Peripheral blood smear:
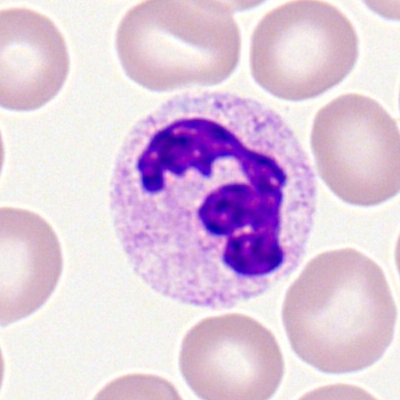

Cell at the center identified as a neutrophil (segmented).